Peripheral blood smear:
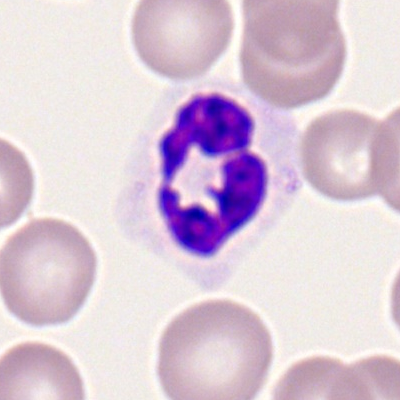

Q: What cell is this?
A: This is a polymorphonuclear neutrophil.